Bone marrow aspirate smear · Pappenheim-stained: 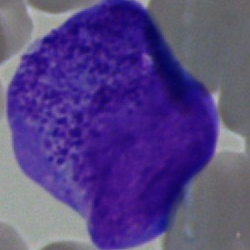
Q: What is shown here?
A: It is a blast.